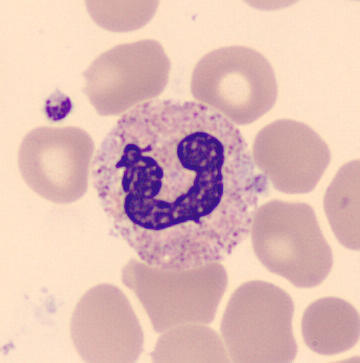 The cell shown is a polymorphonuclear neutrophil. Peripheral blood film.